Bone marrow smear: 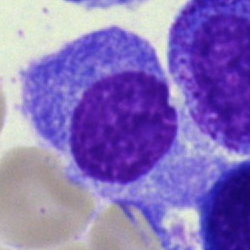

The morphological class is plasma cell.